Bone marrow aspirate smear; single-cell crop; 250×250 px — 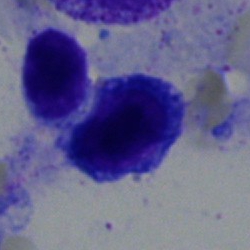

Morphology consistent with a nucleated red blood cell.